Bone marrow aspirate smear: 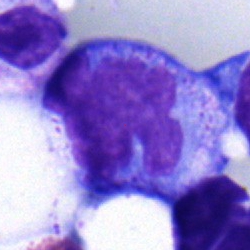
Monocyte.